Bone marrow smear — 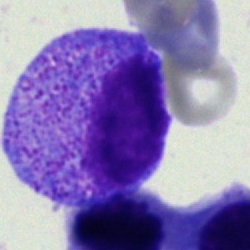Specimen: bone marrow aspirate smear.
Cell: progranulocyte.